Bone marrow smear
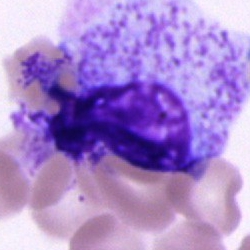Q: Which cell type is shown here?
A: A promyelocyte.